100× oil immersion, 14.14 px/µm; peripheral blood film; cell of interest centered in the field.
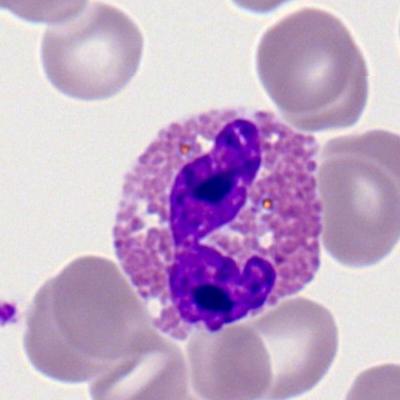 Morphology consistent with an eosinophil.